Peripheral blood film
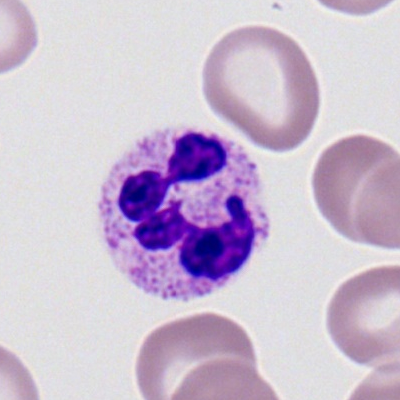A polymorphonuclear neutrophil.